Bone marrow smear; MGG-stained; single-cell crop
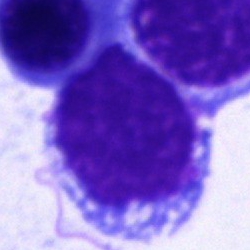 An unidentifiable cell.